Brightfield, 40× oil-immersion objective · bone marrow smear · May-Grünwald-Giemsa/Pappenheim stain
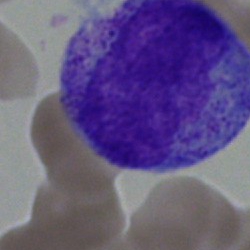 Q: What is the morphological classification of this cell?
A: This is a promyelocyte.